Bone marrow aspirate smear.
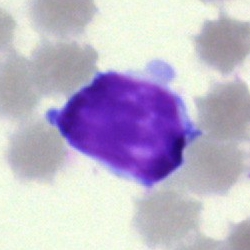 Morphology — lymphocyte.